Brightfield microscopy, 40× oil immersion · Pappenheim-stained · bone marrow aspirate smear:
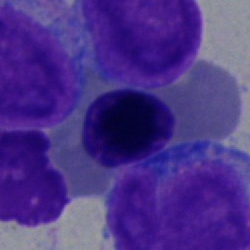

A normoblast.